Peripheral blood film; 100× oil immersion; Romanowsky-stained:
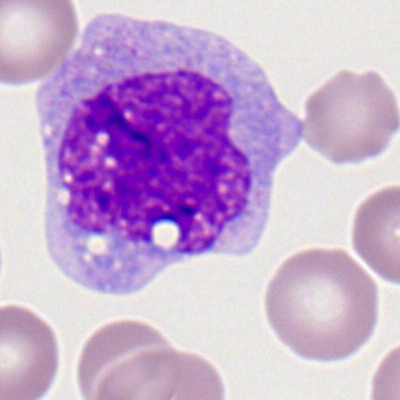 Cell — monocyte.